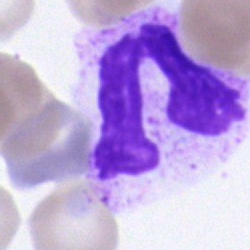Cell type = artifact.